Bone marrow smear: 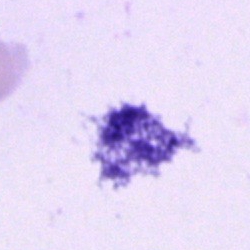
Q: What is shown here?
A: It is an artefact.